Bone marrow smear
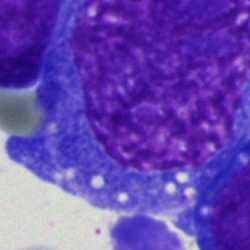A blast.